Brightfield, 40× oil-immersion objective; bone marrow aspirate smear; 250×250 px.
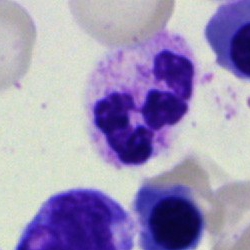 Classification — polymorphonuclear neutrophil.